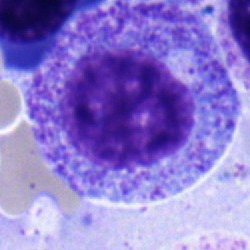
Morphological class: myelocyte.